Bone marrow smear
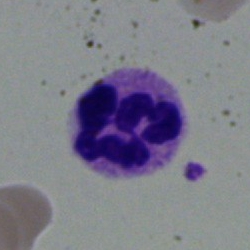
The cell shown is a segmented neutrophil.